Field centered on one cell. Bone marrow smear: 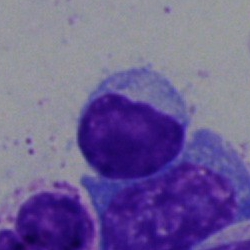
The cell type is lymphocyte.